Bone marrow smear: 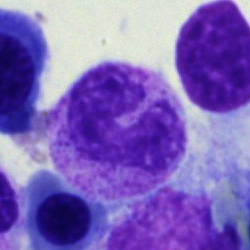 Band neutrophil.